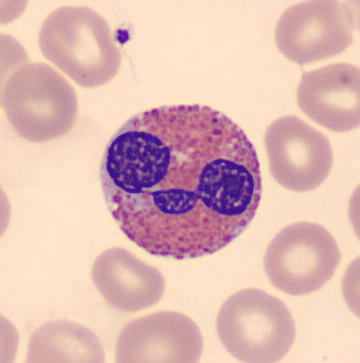

Preparation: Peripheral blood smear.
Eosinophil.